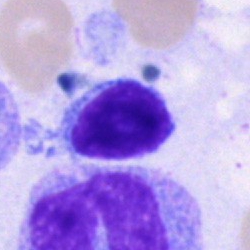
Cell at the center identified as a lymphocyte.